Peripheral blood smear; Romanowsky-stained: 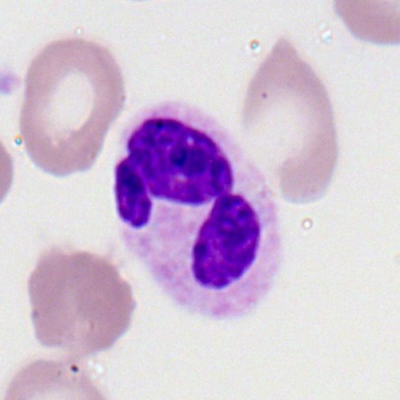 {"cell_type": "polymorphonuclear neutrophil"}